Bone marrow smear · brightfield microscopy, 40× oil immersion:
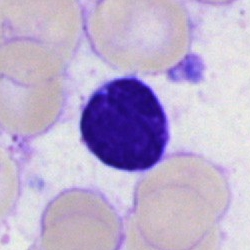

Specimen: bone marrow aspirate smear.
Cell type: lymphocyte.